Bone marrow aspirate smear: 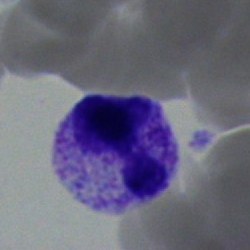
This is a segmented neutrophil.